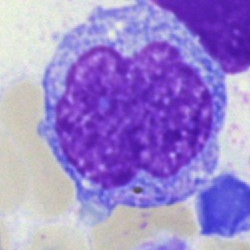 Cell = blast.